Bone marrow smear: 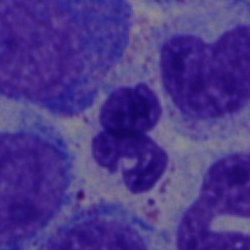

A neutrophil (segmented).